Peripheral blood smear; CellaVision DM96:
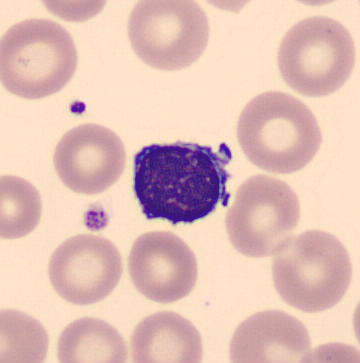
The cell shown is a lymphocyte.